250×250 px; bone marrow smear — 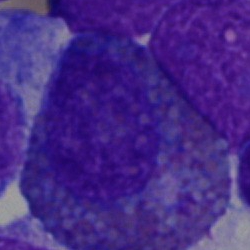

This is an eosinophil.